Bone marrow aspirate smear — 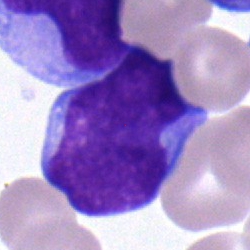Showing a blast.